40× objective, oil immersion · bone marrow smear — 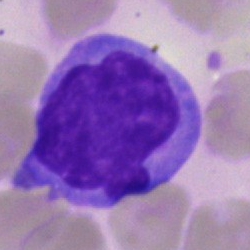

This is a monocyte.